Brightfield, 40× oil-immersion objective. Bone marrow smear — 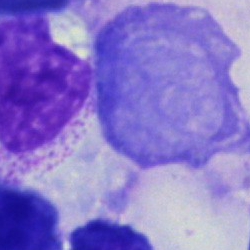
Classification: artefact.